Bone marrow aspirate smear.
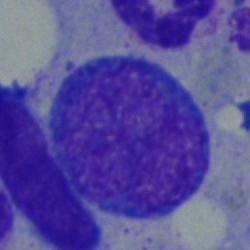

The cell is blast.